Bone marrow aspirate smear: 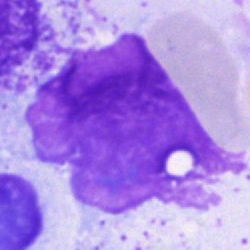Impression — artifact.